Bone marrow aspirate smear · 250 by 250 pixels · brightfield microscopy, 40× oil immersion: 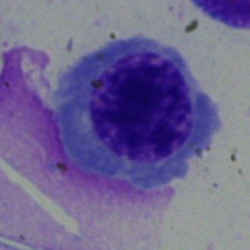 Morphology → erythroblast.